Cell of interest centered in the field; bone marrow smear; 40× oil immersion: 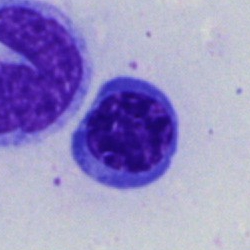 The classification is normoblast.